Bone marrow aspirate smear: 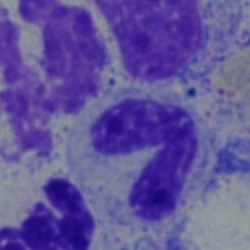 The morphological class is stab cell.